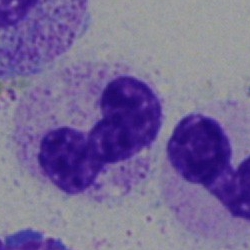
The morphological class is stab cell.